Cell of interest centered in the field · 40× objective, oil immersion · bone marrow smear: 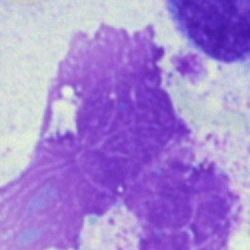
Classification — artifact.